Peripheral blood film:
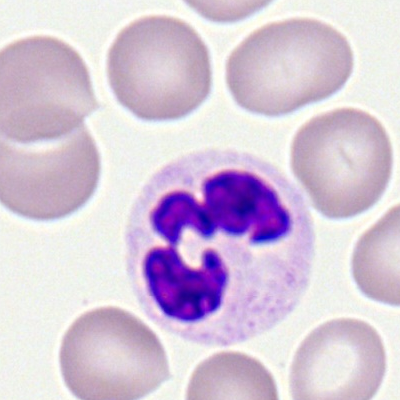

{"cell_type": "neutrophil (segmented)", "lineage": "myeloid"}